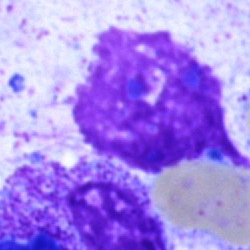The cell shown is an artifact.